Bone marrow smear.
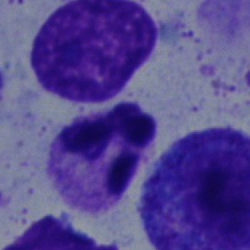

Morphology → segmented neutrophil.